Bone marrow smear · Pappenheim-stained · single-cell crop.
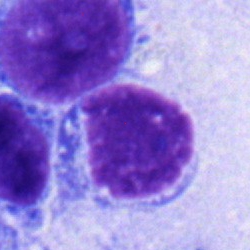
Showing a lymphocyte.